Image size 250×250 · bone marrow aspirate smear:
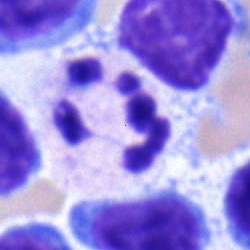Q: What is shown here?
A: It is a polymorphonuclear neutrophil.